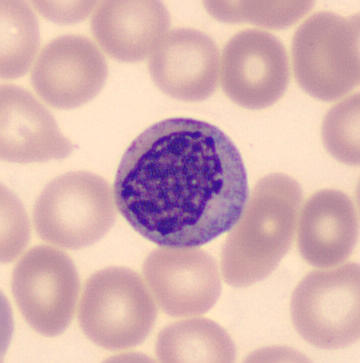 Showing a myelocyte. Automated cell imaging (CellaVision DM96) · peripheral blood film.